Bone marrow smear. May-Grünwald-Giemsa stain. 250 by 250 pixels
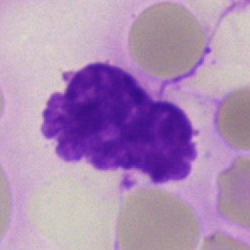

Cell at the center identified as an artefact.